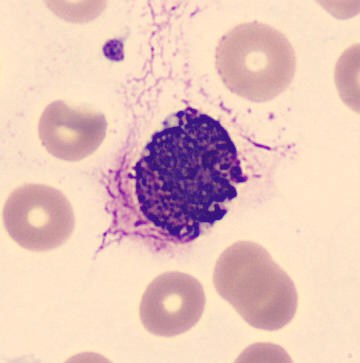
Cell: basophil.
Image: Automated cell imaging (CellaVision DM96). Peripheral blood smear.